Bone marrow smear · 250 by 250 pixels · MGG-stained — 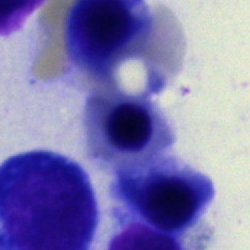Q: Which cell type is shown here?
A: This is a normoblast.